Peripheral blood smear
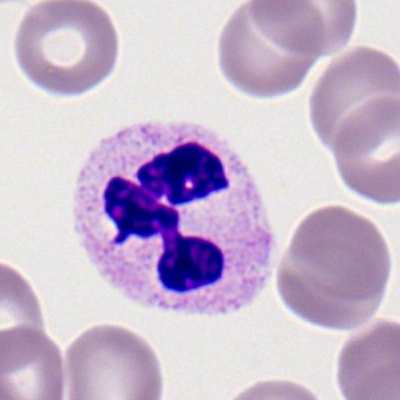

The morphological class is neutrophil (segmented).